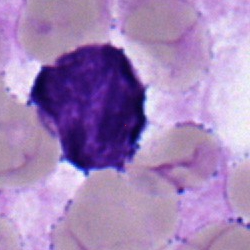Cell type — lymphocyte.